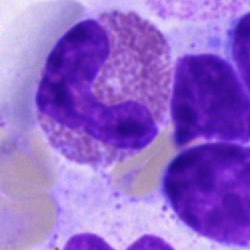Specimen: bone marrow aspirate smear.
Cell type: eosinophil.